Bone marrow smear.
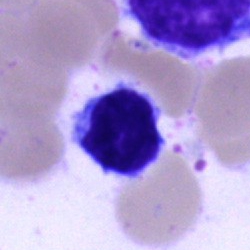 A lymphocyte.